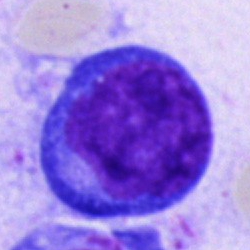
Specimen: bone marrow aspirate smear.
Morphological class: proerythroblast.
Lineage: erythroid.